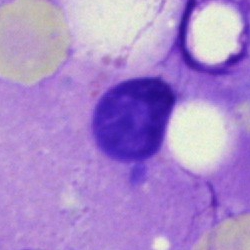 An artefact on a bone marrow smear.